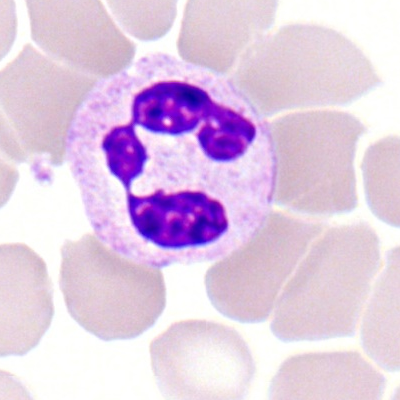

Classification = polymorphonuclear neutrophil.